Peripheral blood smear:
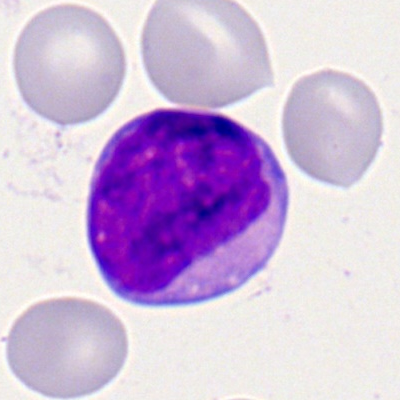The classification is myeloid blast.